Single-cell crop · bone marrow aspirate smear · brightfield microscopy, 40× oil immersion: 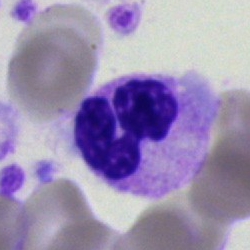

Cell — polymorphonuclear neutrophil.